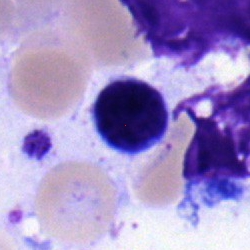 Lymphocyte.